Peripheral blood smear: 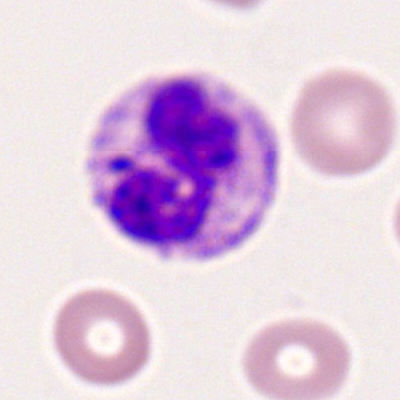Morphology → neutrophil (segmented).